Bone marrow aspirate smear:
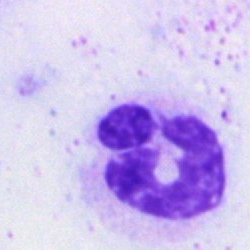Morphology consistent with a neutrophil (segmented).